Bone marrow smear.
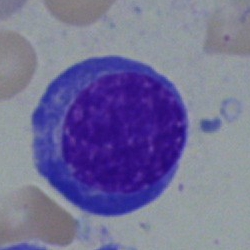

Cell: nucleated red blood cell.